Bone marrow aspirate smear — 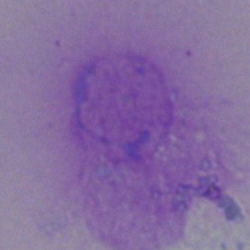 Cell type — artefact.